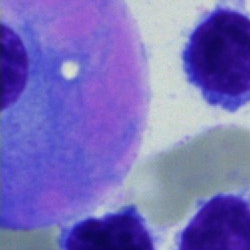

Bone marrow aspirate smear, cell at the center — lymphocyte.